Bone marrow aspirate smear — 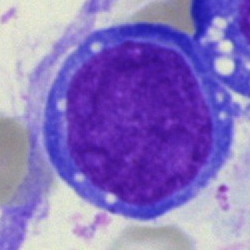

Q: What is shown here?
A: It is a blast.